Bone marrow smear; image size 250×250
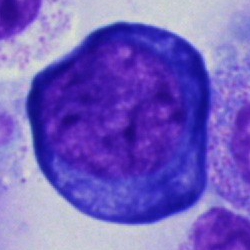 Impression → proerythroblast.